Cell of interest centered in the field; bone marrow smear; brightfield, 40× oil-immersion objective.
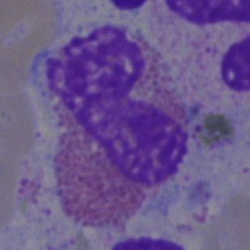
Eosinophil.